Bone marrow smear
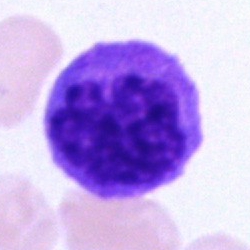

The morphological class is immature lymphocyte.